Bone marrow aspirate smear
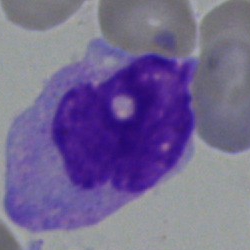

Nucleated red cell.